Field centered on one cell; bone marrow aspirate smear:
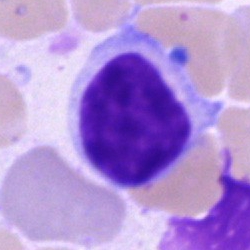
Specimen: bone marrow smear.
Morphological class: lymphocyte.